Bone marrow aspirate smear.
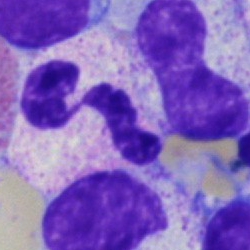
The classification is segmented neutrophil.